May-Grünwald-Giemsa stain; bone marrow smear; single-cell crop:
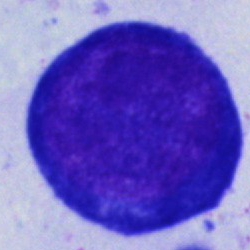
Morphology → pronormoblast.